Bone marrow smear
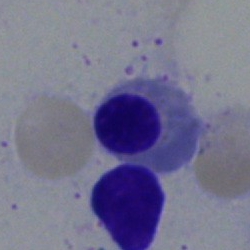

Showing a nucleated red cell.